Bone marrow smear: 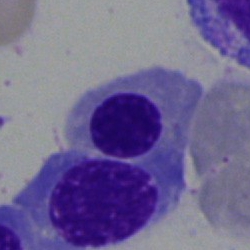 Cell at the center identified as an erythroblast.